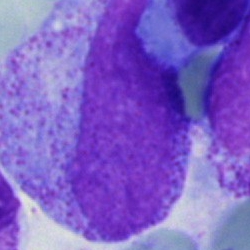 Bone marrow smear showing a progranulocyte.